Bone marrow smear · cropped around one cell · May-Grünwald-Giemsa/Pappenheim stain:
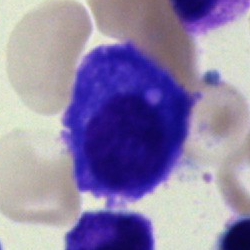Specimen: bone marrow aspirate smear.
Classification: plasmacyte.
Lineage: lymphoid.